Bone marrow aspirate smear.
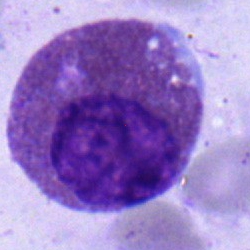Q: What is shown here?
A: Eosinophilic granulocyte.